Bone marrow smear · 40× objective, oil immersion · 250×250 px: 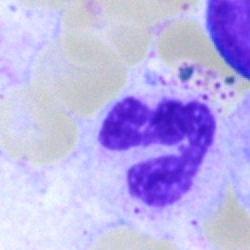A polymorphonuclear neutrophil.